Bone marrow smear. Brightfield microscopy, 40× oil immersion. 250×250
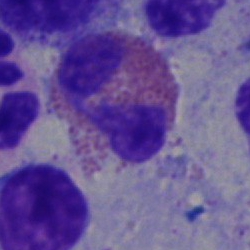 Morphological class — eosinophilic granulocyte.